Pappenheim-stained. Bone marrow aspirate smear
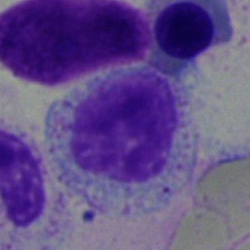Morphology consistent with a myelocyte.